Bone marrow smear.
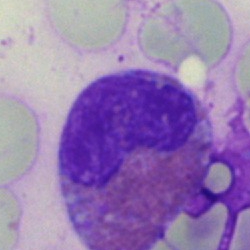
Morphology → eosinophilic granulocyte.